Brightfield microscopy, 40× oil immersion · bone marrow aspirate smear
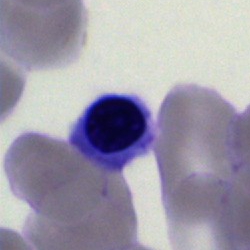 Specimen: bone marrow smear.
Cell: normoblast.
Lineage: erythroid.